Field centered on one cell · bone marrow aspirate smear · Pappenheim-stained.
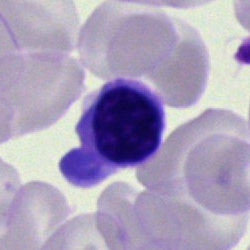

Q: What is shown here?
A: Nucleated red blood cell.